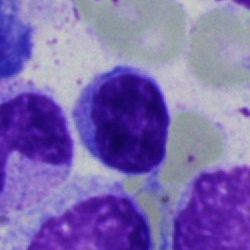
Q: What type of cell is this?
A: Lymphocyte.